Single-cell crop. Bone marrow aspirate smear: 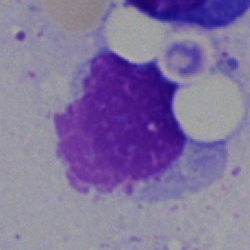

An artefact.